May-Grünwald-Giemsa stain. Bone marrow smear. 250 by 250 pixels
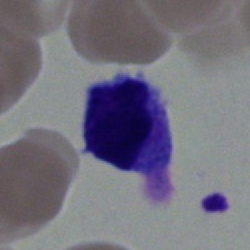
Q: What cell is this?
A: A lymphocyte.